Bone marrow aspirate smear · single-cell crop · 40× objective, oil immersion: 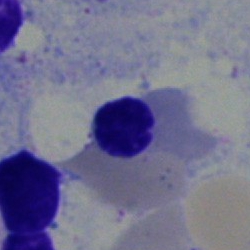 This is an erythroblast.